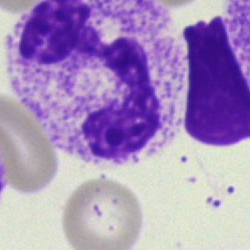

Impression — neutrophil (segmented).